Bone marrow smear:
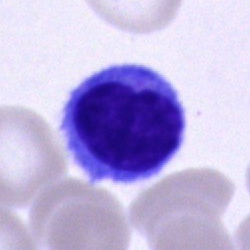Morphology — lymphocyte.